Bone marrow aspirate smear.
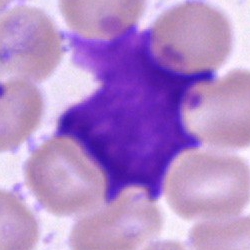Cell: artefact.